250 by 250 pixels. Bone marrow smear. May-Grünwald-Giemsa stain: 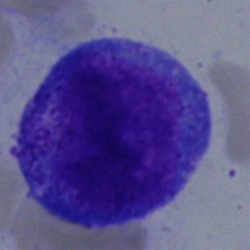This is a progranulocyte.